Bone marrow aspirate smear:
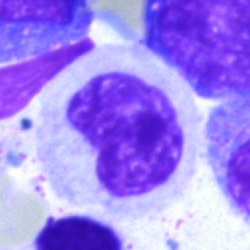
Morphology — neutrophil (band).